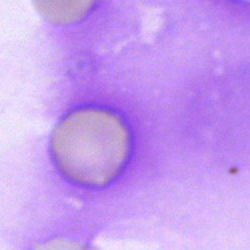Single-cell crop from a bone marrow smear: artefact.